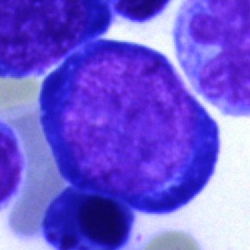Morphological class: proerythroblast.